Romanowsky-type stain. Peripheral blood film — 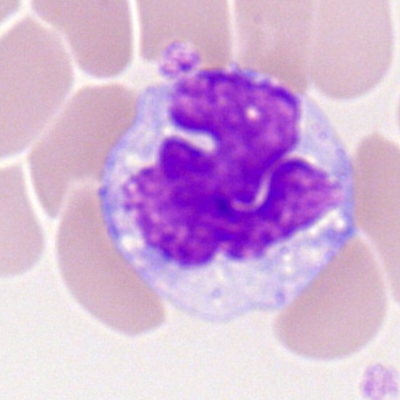 Q: What is shown here?
A: It is a monocyte.